Bone marrow smear; cropped around one cell; Pappenheim-stained
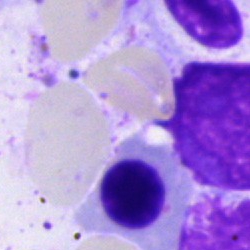
The cell shown is an erythroblast.